Bone marrow smear:
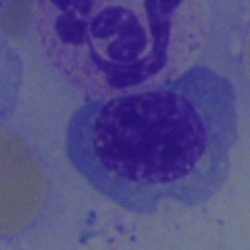Cell type = nucleated red blood cell.